MGG-stained · bone marrow smear
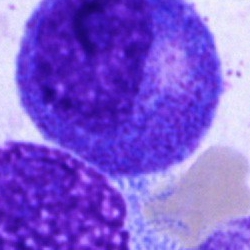 This is a progranulocyte.